Bone marrow aspirate smear.
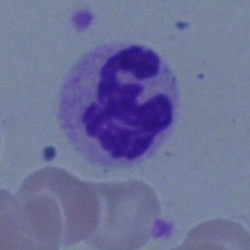Impression → polymorphonuclear neutrophil.